Bone marrow aspirate smear
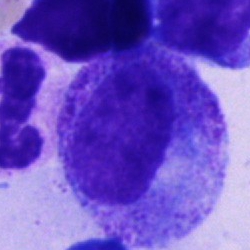 Q: What cell is this?
A: It is a promyelocyte.